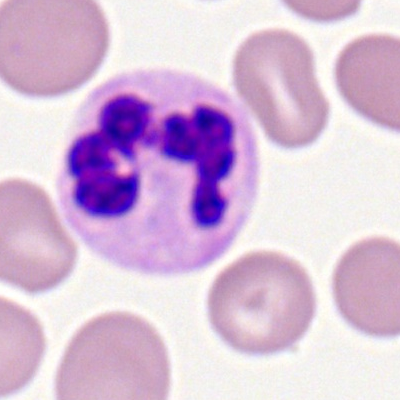
Cell — polymorphonuclear neutrophil.